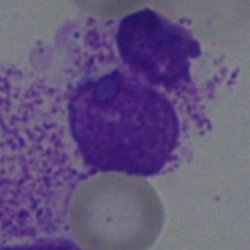
Cell: artifact.